Bone marrow aspirate smear: 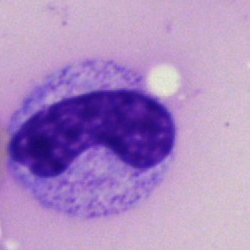

Stab cell.